Bone marrow aspirate smear.
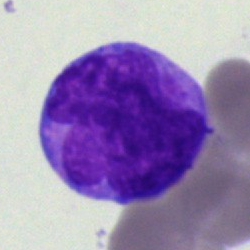This is a blast cell.